Cell of interest centered in the field · 250×250 · bone marrow smear: 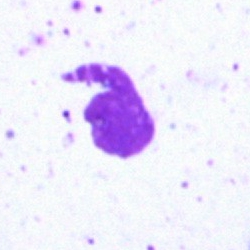 Morphological class: artifact.